Bone marrow aspirate smear.
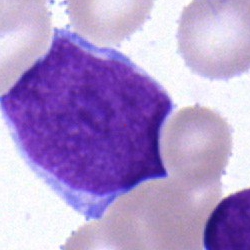
Morphology consistent with a blast.